Bone marrow smear
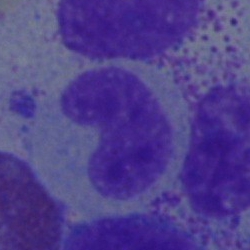

Impression — neutrophil (band).